40× oil immersion · bone marrow smear:
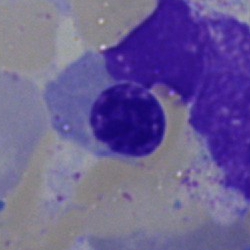 Q: Identify the cell.
A: This is a nucleated red cell.